Bone marrow smear — 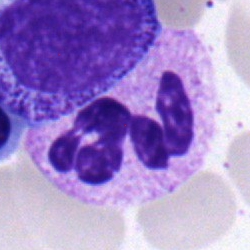The classification is neutrophil (segmented).